Bone marrow aspirate smear: 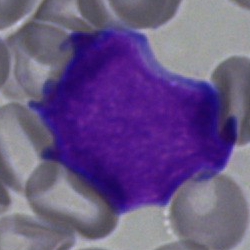

Morphological class — blast cell.